Bone marrow smear · MGG-stained.
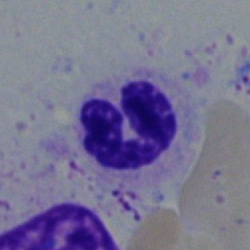Q: What type of cell is this?
A: Polymorphonuclear neutrophil.